Bone marrow smear. Brightfield, 40× oil-immersion objective — 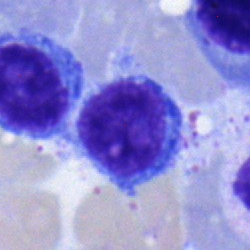 This is a lymphocyte.